Image size 250×250 · bone marrow aspirate smear — 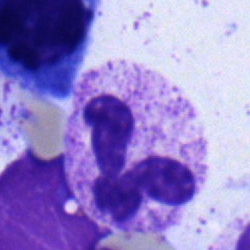Cell: polymorphonuclear neutrophil.